Bone marrow smear · single-cell crop: 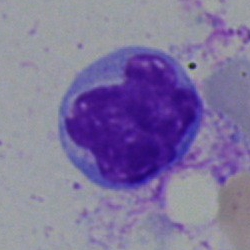

Impression — lymphocyte.